Bone marrow aspirate smear — 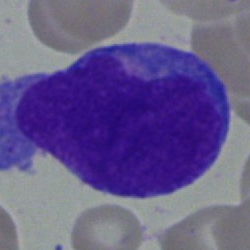
Morphology — blast cell.